Bone marrow aspirate smear · cell of interest centered in the field
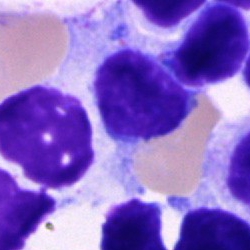 Q: Which cell type is shown here?
A: It is a lymphocyte.